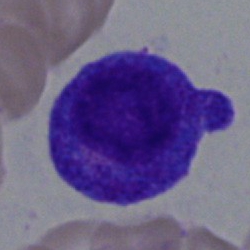

Progranulocyte.